Bone marrow aspirate smear · Pappenheim-stained:
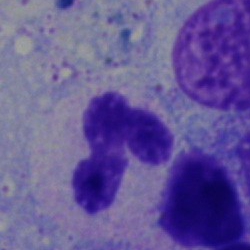 Q: What is shown here?
A: Segmented neutrophil.